Bone marrow aspirate smear
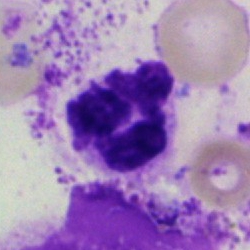 A segmented neutrophil.